Bone marrow smear
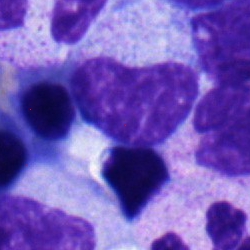

The classification is metamyelocyte.